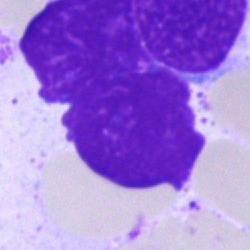 Single-cell crop from a bone marrow smear: artefact.